Cell of interest centered in the field · bone marrow smear: 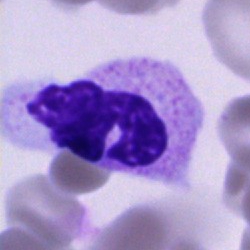 Specimen: bone marrow aspirate smear.
Cell type: neutrophil (segmented).
Lineage: myeloid.